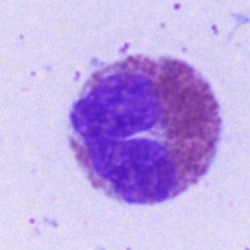
Specimen: bone marrow smear.
Classification: eosinophilic granulocyte.
Lineage: myeloid.